Single-cell crop · peripheral blood smear · 360×363 px: 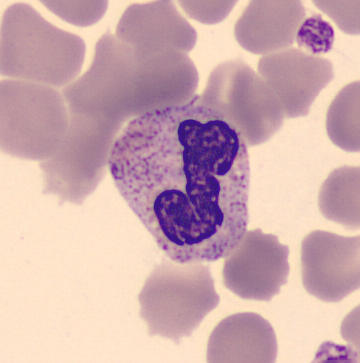A band-form neutrophil.